Bone marrow smear.
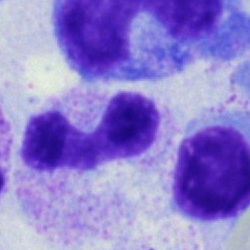 Specimen: bone marrow smear.
Cell type: band-form neutrophil.